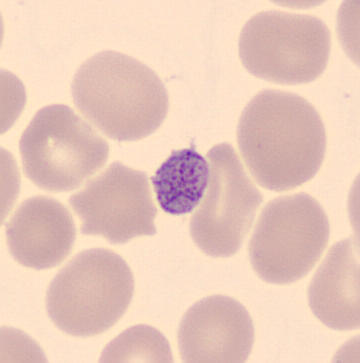 Q: What is shown here?
A: It is a platelet.